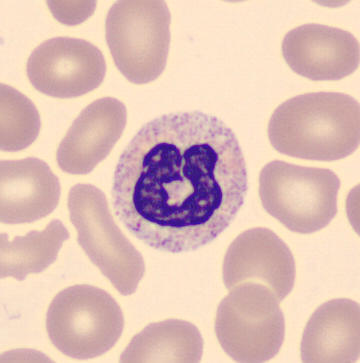
Acquisition: Field centered on one cell; automated cell imaging (CellaVision DM96).

Specimen: peripheral blood smear.
Morphological class: neutrophil (band).
Lineage: myeloid.